Peripheral blood film.
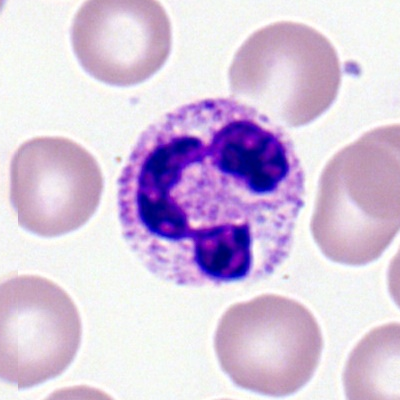

Cell = segmented neutrophil.